Bone marrow smear:
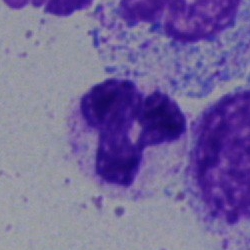
Q: What type of cell is this?
A: Polymorphonuclear neutrophil.